Peripheral blood film: 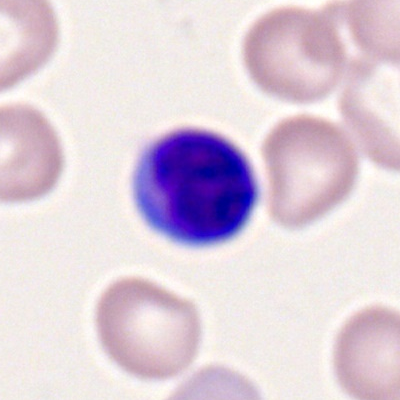Morphology consistent with a lymphocyte.